Bone marrow smear. 40× oil immersion.
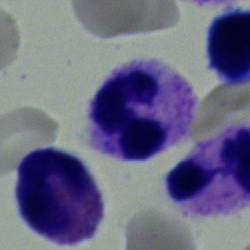Q: What type of cell is this?
A: This is a neutrophil (segmented).